400×400 · peripheral blood film.
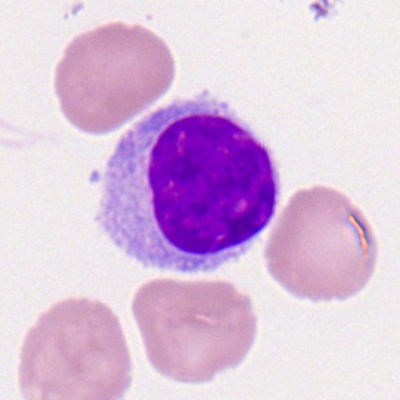Morphological class — lymphocyte.